Bone marrow smear · brightfield microscopy, 40× oil immersion · 250 by 250 pixels
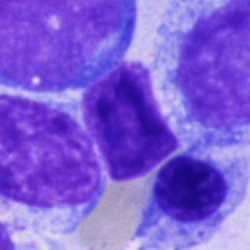 The cell is unidentifiable cell.